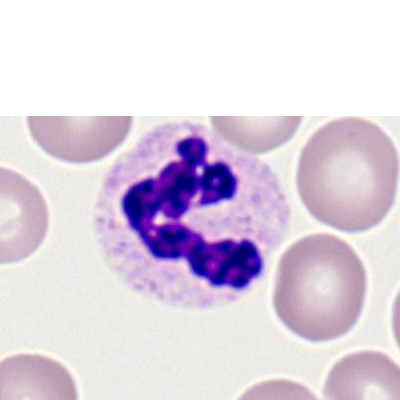Peripheral blood film, cell at the center — segmented neutrophil.